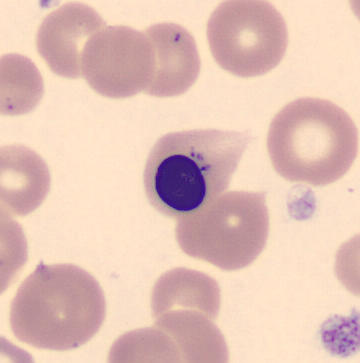

Nucleated red cell. MGG-stained; peripheral blood film; image size 360×363.